Bone marrow aspirate smear. Brightfield microscopy, 40× oil immersion.
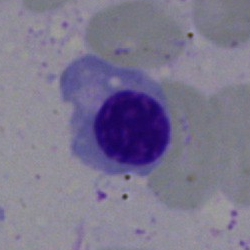
Morphological class = nucleated red blood cell.